Bone marrow smear:
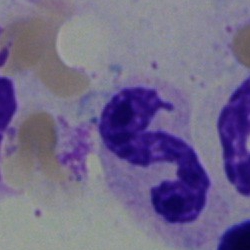 Q: What cell is this?
A: This is a segmented neutrophil.